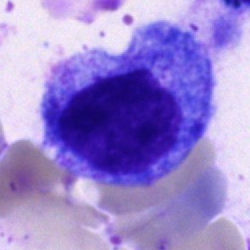 Morphology — progranulocyte.